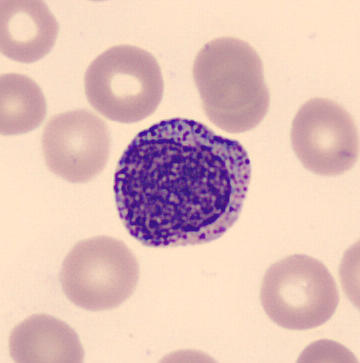 Image: Peripheral blood smear. Progranulocyte.